Pappenheim-stained. Bone marrow aspirate smear
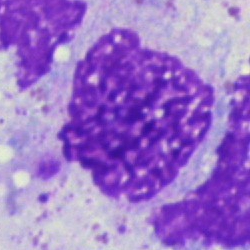Artifact.